Bone marrow smear:
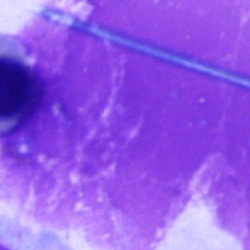

Morphology — artifact.